MGG-stained; image size 250×250; bone marrow smear: 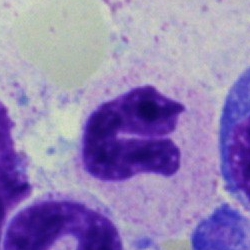
This is a band-form neutrophil.